Bone marrow aspirate smear. Brightfield microscopy, 40× oil immersion: 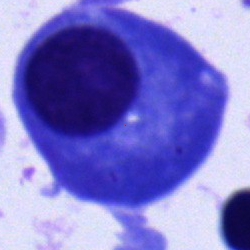Specimen: bone marrow smear.
Morphological class: plasma cell.